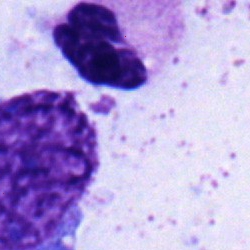

Q: What cell is this?
A: Segmented neutrophil.